Bone marrow aspirate smear — 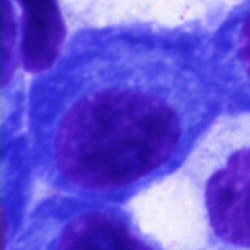Classification = plasma cell.